Bone marrow smear.
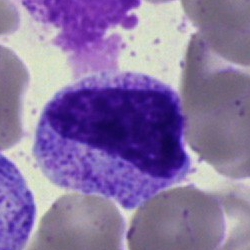

Morphology consistent with a myelocyte.